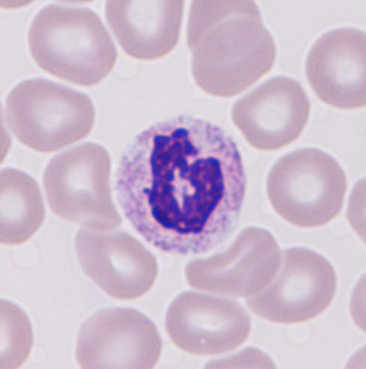
Peripheral blood film · MGG-stained.
The cell shown is a neutrophilic granulocyte.